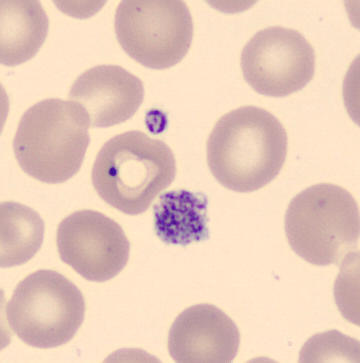 Acquisition: MGG stain; peripheral blood smear.
A thrombocyte.